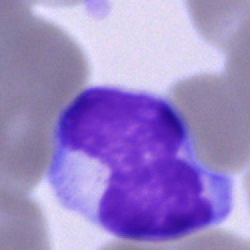

A lymphocyte on a bone marrow smear.